Bone marrow aspirate smear
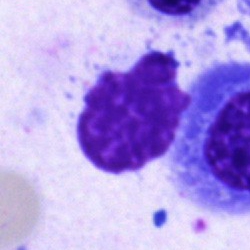
Cell at the center identified as an artefact.